Bone marrow aspirate smear; MGG-stained
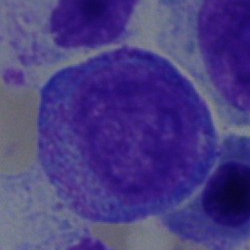
Impression → progranulocyte.